Bone marrow smear; single-cell crop — 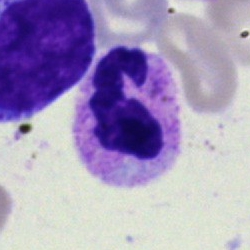

Specimen: bone marrow smear.
Classification: segmented neutrophil.
Lineage: myeloid.